Peripheral blood smear.
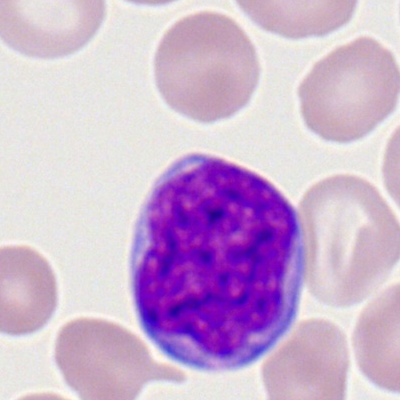 The cell shown is a myeloblast.